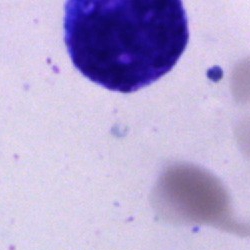 An unidentifiable cell.